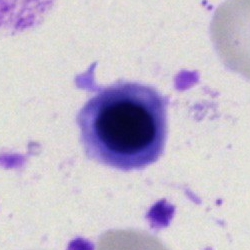 A normoblast.